Bone marrow smear.
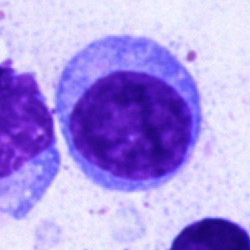 {"cell_type": "lymphocyte"}